Bone marrow aspirate smear
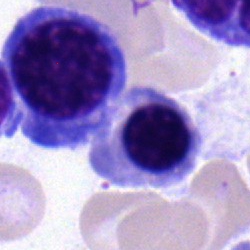This is a nucleated red blood cell.